Bone marrow smear:
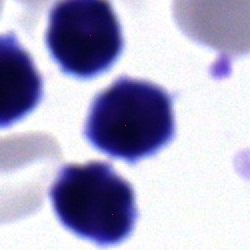 Cell — lymphocyte.